May-Grünwald-Giemsa/Pappenheim stain; bone marrow smear:
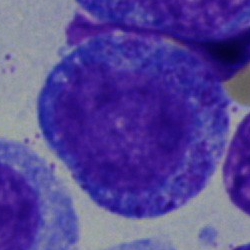
The cell type is progranulocyte.